250 by 250 pixels. MGG-stained. Bone marrow smear.
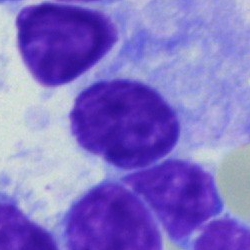

The cell shown is a lymphocyte.